Bone marrow aspirate smear
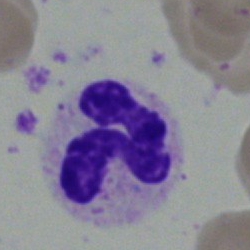

A polymorphonuclear neutrophil.